Field centered on one cell; bone marrow aspirate smear; brightfield, 40× oil-immersion objective:
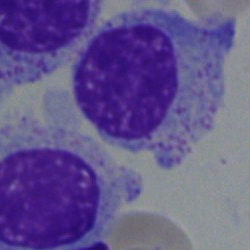 Morphological class — myelocyte.